Bone marrow aspirate smear · 250×250 px
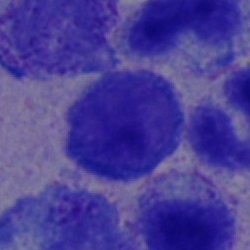
A lymphocyte.